Bone marrow aspirate smear:
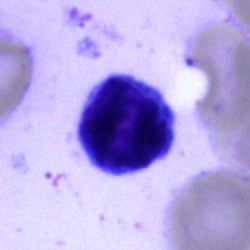Lymphocyte.